Bone marrow aspirate smear:
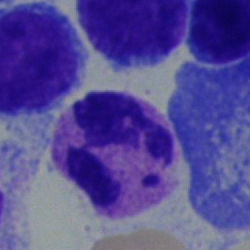
Morphological class: segmented neutrophil.